Brightfield microscopy, 40× oil immersion. Bone marrow smear
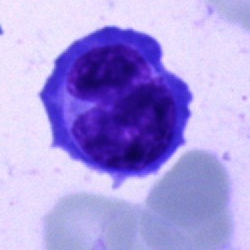
{"cell_type": "blast"}